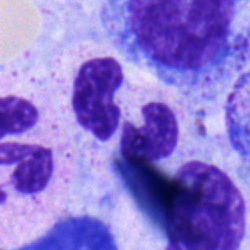

Cell at the center identified as a polymorphonuclear neutrophil.